Bone marrow aspirate smear. May-Grünwald-Giemsa stain. 40× oil immersion: 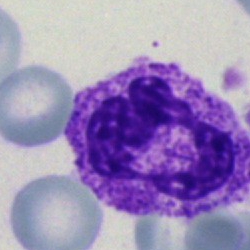 Cell: polymorphonuclear neutrophil.